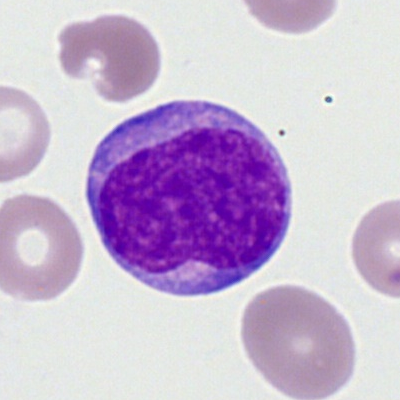 Q: What cell is this?
A: This is a myeloblast.